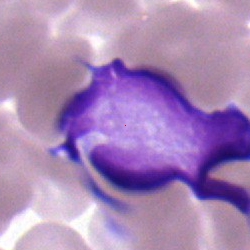
Bone marrow aspirate smear, cell at the center — lymphocyte.